40× objective, oil immersion · 250×250 · bone marrow aspirate smear: 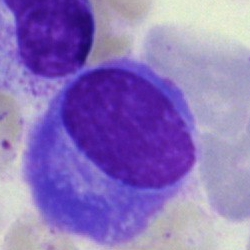
Q: Which cell type is shown here?
A: Plasmacyte.